MGG-stained · 250×250 px · bone marrow smear:
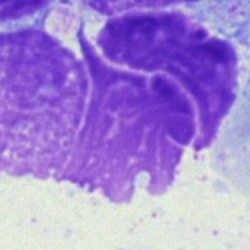An artefact.